Brightfield microscopy, 40× oil immersion. Bone marrow smear.
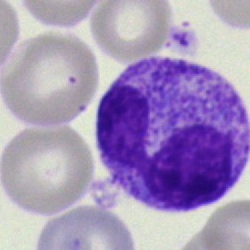

Cell: neutrophil (segmented).